Bone marrow aspirate smear:
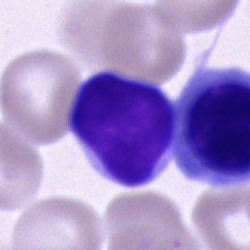

Lymphocyte.